100× oil immersion, 14.14 px/µm · peripheral blood smear · 400 by 400 pixels.
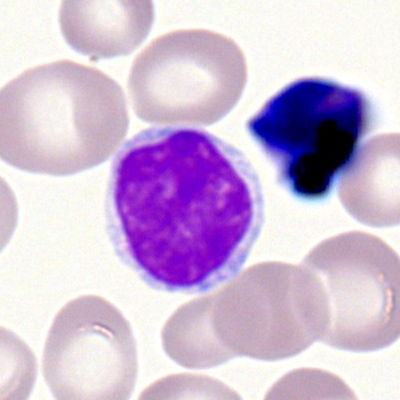

Morphological class = typical lymphocyte.